250×250; bone marrow smear; Pappenheim-stained — 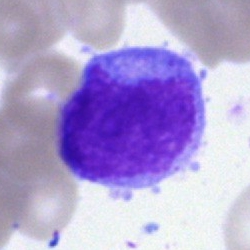 This is a blast.